Bone marrow aspirate smear: 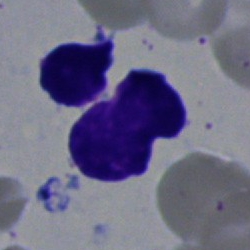Impression → artifact.